Bone marrow smear · 250×250 — 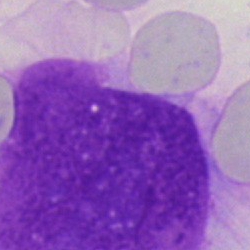 Specimen: bone marrow smear.
Morphological class: artefact.